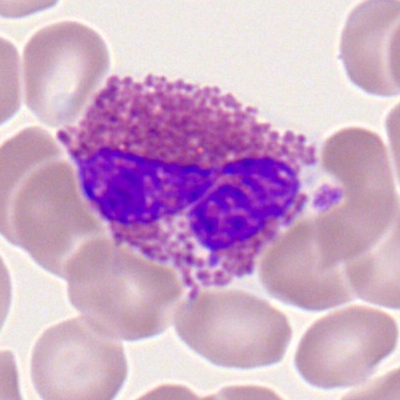

The cell shown is an eosinophilic granulocyte.